Bone marrow aspirate smear.
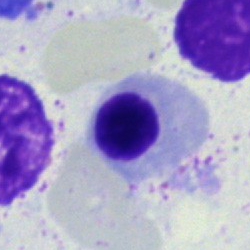

Q: Identify the cell.
A: An erythroblast.